Bone marrow aspirate smear · 40× objective, oil immersion: 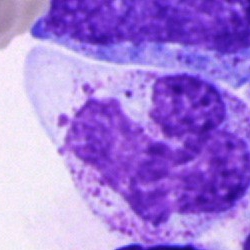
Impression → unidentifiable cell.